Bone marrow aspirate smear. Cell of interest centered in the field
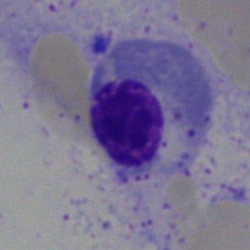 Impression — nucleated red cell.